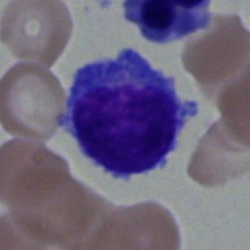

Morphology consistent with a lymphocyte.